Image size 250×250. Single-cell crop. Bone marrow aspirate smear: 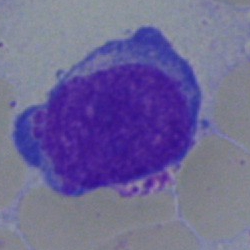Showing a blast.